Bone marrow smear:
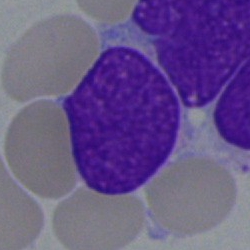 Morphology consistent with a blast.